40× objective, oil immersion; bone marrow smear:
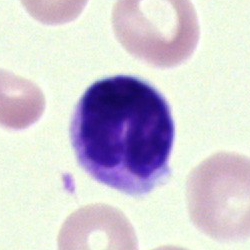
Stab cell.